Bone marrow smear · 40× oil immersion:
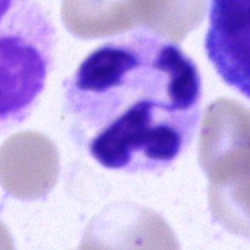 Q: Identify the cell.
A: This is a segmented neutrophil.